Bone marrow aspirate smear:
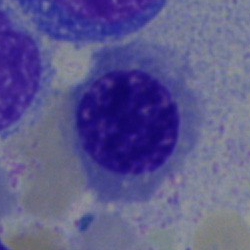
Impression → nucleated red cell.